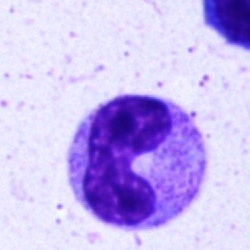
A band neutrophil on a bone marrow smear.